Bone marrow smear:
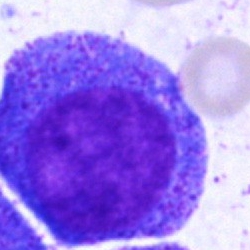
Classification = promyelocyte.